40× objective, oil immersion. Bone marrow aspirate smear. 250×250 px
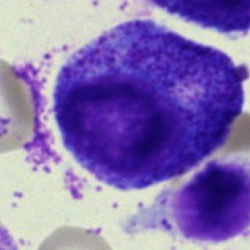
The classification is promyelocyte.